Bone marrow aspirate smear:
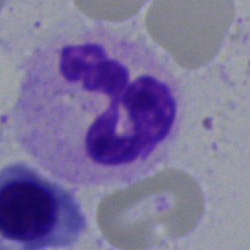 The cell is segmented neutrophil.